Bone marrow aspirate smear — 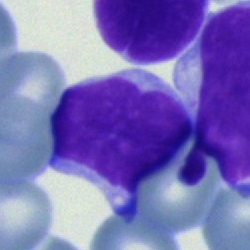 {"cell_type": "lymphocyte", "lineage": "lymphoid"}